Image size 250×250; bone marrow smear; May-Grünwald-Giemsa stain: 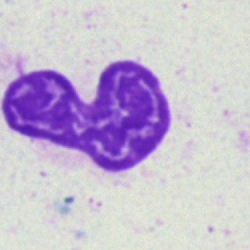 Impression → artefact.